Bone marrow smear. 40× objective, oil immersion
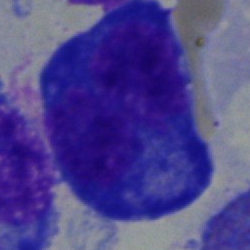Q: What type of cell is this?
A: A plasmacyte.